250×250; bone marrow smear; May-Grünwald-Giemsa/Pappenheim stain — 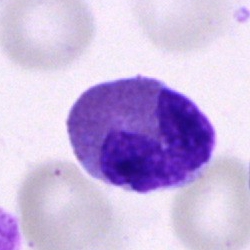Specimen: bone marrow smear.
Cell: eosinophil.
Lineage: myeloid.